Bone marrow aspirate smear — 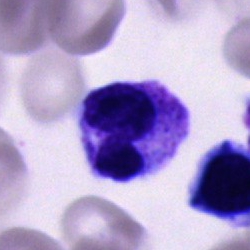

This is a segmented neutrophil.